Cropped around one cell. Bone marrow aspirate smear.
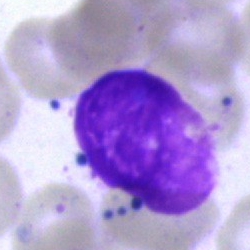 {"cell_type": "artefact"}